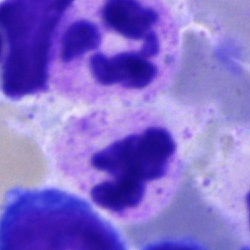

{"cell_type": "segmented neutrophil"}